Brightfield, 40× oil-immersion objective · bone marrow aspirate smear — 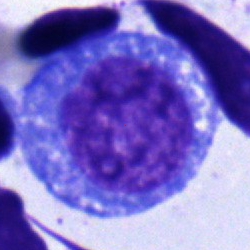 Promyelocyte.